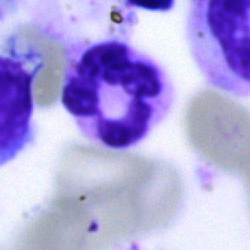 Specimen: bone marrow aspirate smear.
Cell type: segmented neutrophil.
Lineage: myeloid.